Bone marrow smear — 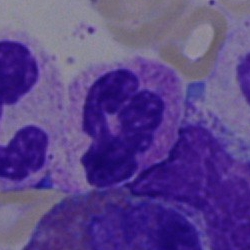 Cell: segmented neutrophil.